Bone marrow smear. 40× oil immersion: 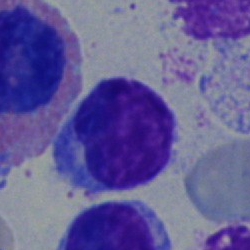
Lymphocyte.